Cropped around one cell; bone marrow aspirate smear — 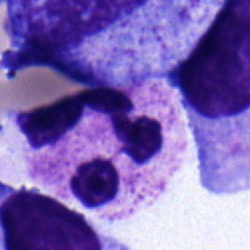Impression — polymorphonuclear neutrophil.